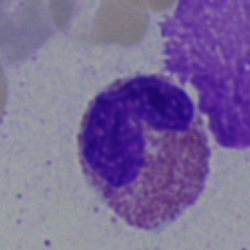Q: What is shown here?
A: It is an eosinophilic granulocyte.